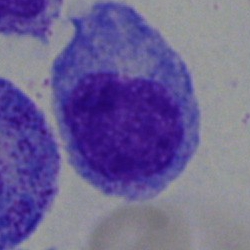

Single-cell crop from a bone marrow smear: progranulocyte.